250×250 · bone marrow smear.
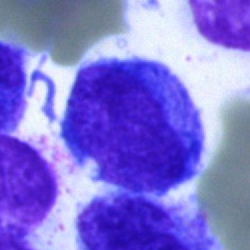

Showing a blast cell.